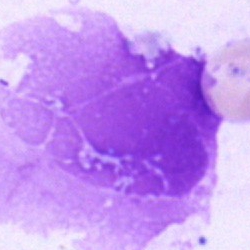
Artifact.